Bone marrow aspirate smear:
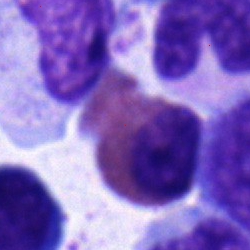Morphological class: eosinophilic granulocyte.